Bone marrow aspirate smear; Pappenheim-stained:
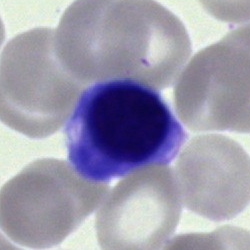 Cell at the center identified as a normoblast.